Bone marrow smear. Brightfield, 40× oil-immersion objective
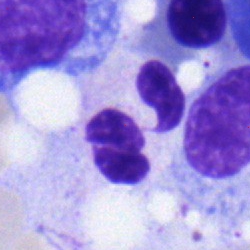
Q: What cell is this?
A: A neutrophil (segmented).